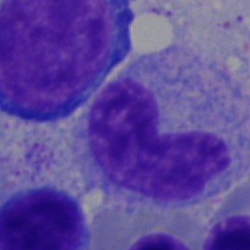
Band neutrophil.